Bone marrow smear; Pappenheim-stained.
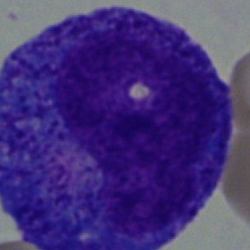 Q: Identify the cell.
A: Progranulocyte.